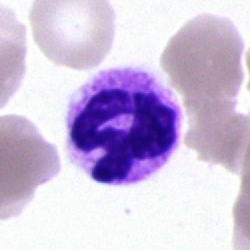 {"cell_type": "segmented neutrophil", "lineage": "myeloid"}